Bone marrow aspirate smear.
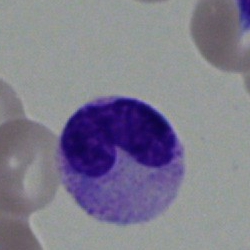 Cell type = band neutrophil.